Bone marrow smear.
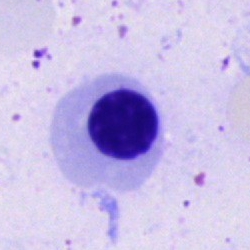

A nucleated red cell.